Brightfield microscopy, 40× oil immersion; bone marrow aspirate smear; May-Grünwald-Giemsa/Pappenheim stain: 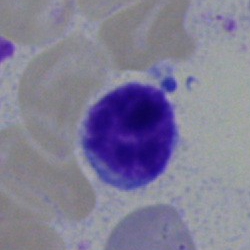
Cell type: lymphocyte.